Bone marrow smear.
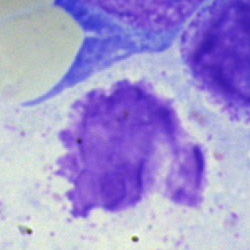 Artefact.